Bone marrow aspirate smear.
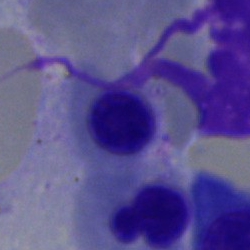
Morphology consistent with a nucleated red blood cell.